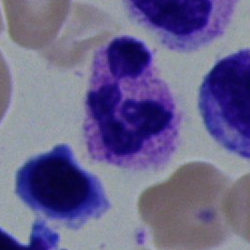 Specimen: bone marrow aspirate smear.
Cell: segmented neutrophil.